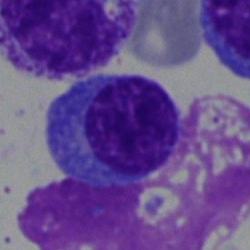 {"cell_type": "plasma cell", "lineage": "lymphoid"}